Pappenheim-stained. Bone marrow smear:
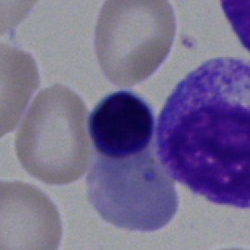 Classification — normoblast.